250 by 250 pixels; Pappenheim-stained; bone marrow smear.
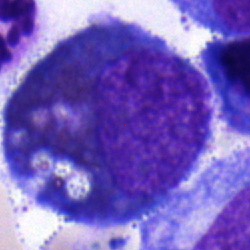

Q: What is the morphological classification of this cell?
A: This is an eosinophil.